Bone marrow smear:
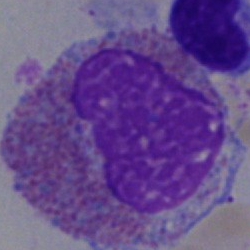

Specimen: bone marrow aspirate smear.
Cell type: eosinophil.